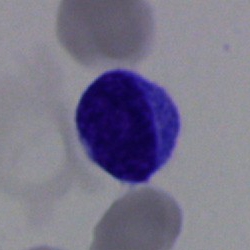 Morphology consistent with a lymphocyte.